Peripheral blood smear — 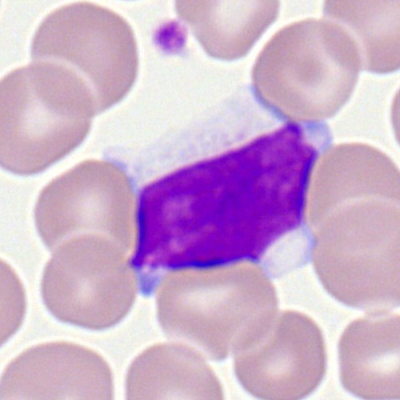 Q: What is the morphological classification of this cell?
A: It is a typical lymphocyte.